40× objective, oil immersion. Bone marrow smear: 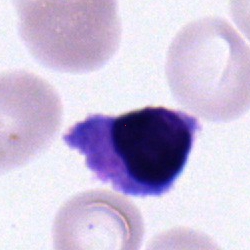Morphology consistent with a lymphocyte.